Bone marrow smear. Field centered on one cell: 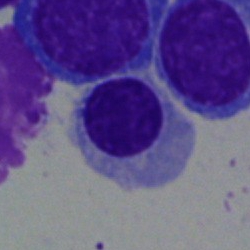Nucleated red cell.